Bone marrow aspirate smear:
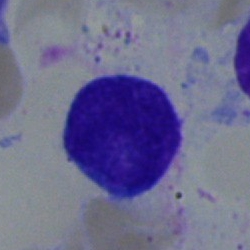
Q: What type of cell is this?
A: It is a blast cell.